Bone marrow smear: 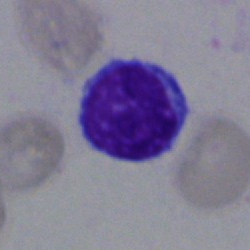 Morphology consistent with a lymphocyte.